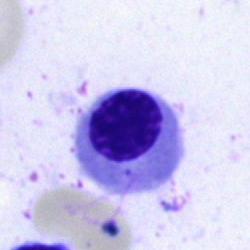 This is a nucleated red cell.